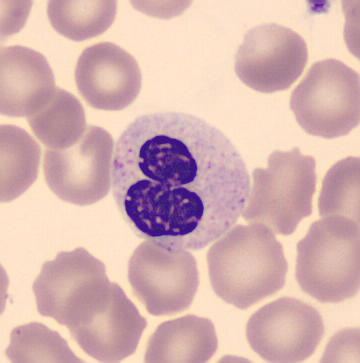Peripheral blood film.

This is a segmented neutrophil.